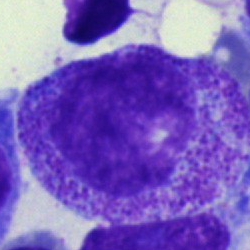 Specimen: bone marrow aspirate smear.
Morphological class: progranulocyte.